Bone marrow aspirate smear: 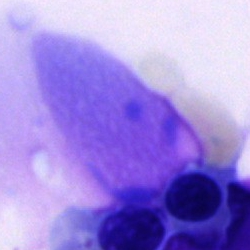 Cell type = artifact.